40× oil immersion; bone marrow aspirate smear
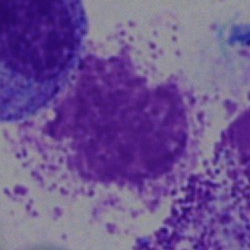
Showing an artefact.